Bone marrow smear · 40× objective, oil immersion.
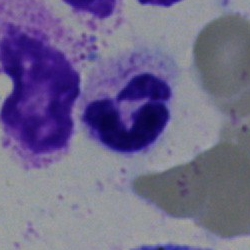 Specimen: bone marrow smear.
Classification: neutrophil (segmented).